Bone marrow smear:
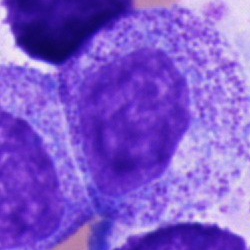
This is a promyelocyte.